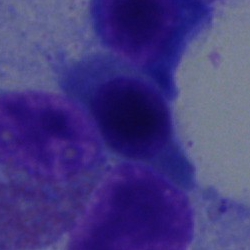The cell is nucleated red cell.